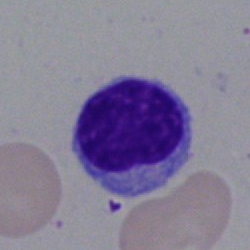 This is a lymphocyte.